Peripheral blood film.
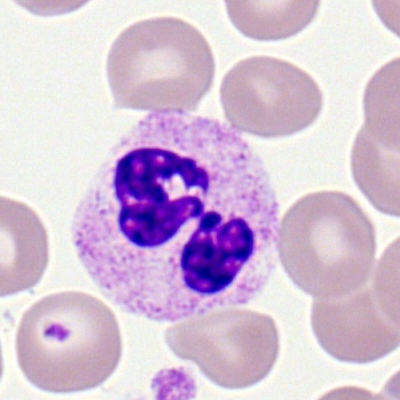

Specimen: peripheral blood smear.
Cell type: segmented neutrophil.